Bone marrow smear · cell of interest centered in the field
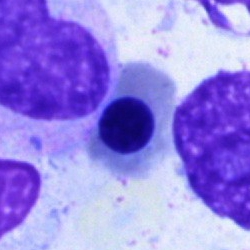
{"cell_type": "erythroblast"}